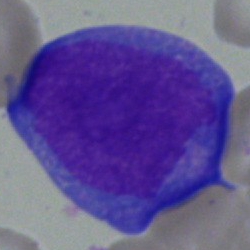
A blast.